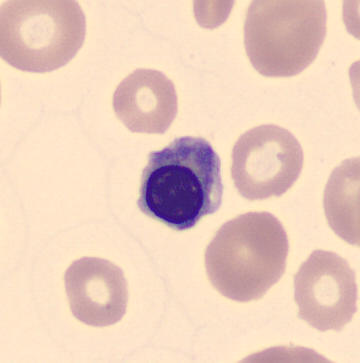
Nucleated red cell.
Automated cell imaging (CellaVision DM96). Peripheral blood film.